Bone marrow smear — 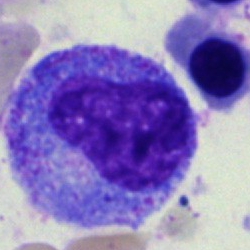
Morphology consistent with a promyelocyte.